Bone marrow aspirate smear · May-Grünwald-Giemsa stain: 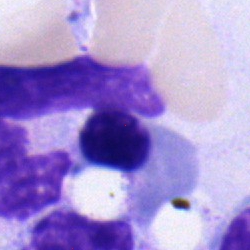 Q: What is the morphological classification of this cell?
A: A nucleated red blood cell.